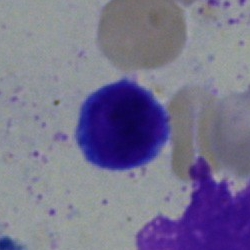The morphological class is lymphocyte.